May-Grünwald-Giemsa/Pappenheim stain · bone marrow aspirate smear · field centered on one cell
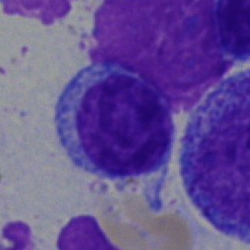Lymphocyte.